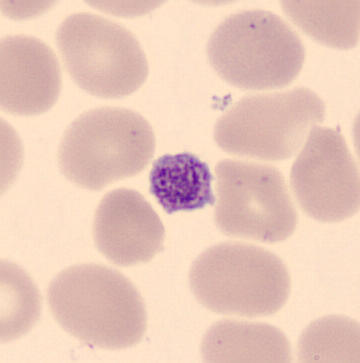

Peripheral blood film.

The morphological class is thrombocyte.